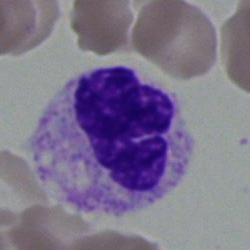Specimen: bone marrow smear.
Cell: neutrophil (segmented).
Lineage: myeloid.